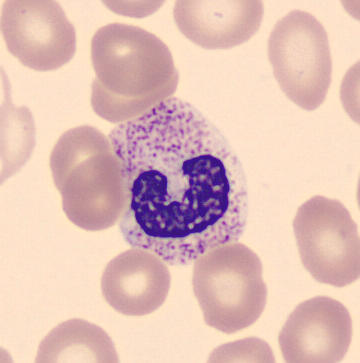
The classification is band neutrophil.
Preparation: Peripheral blood film.